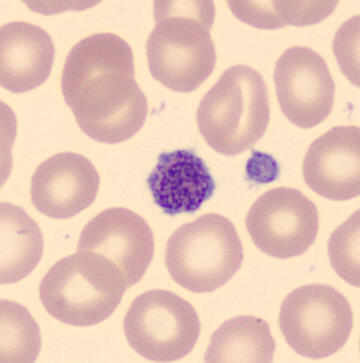A platelet on a peripheral blood smear.